Bone marrow aspirate smear:
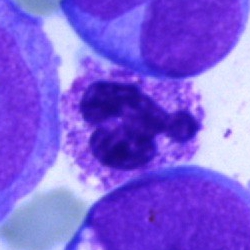 The cell type is segmented neutrophil.